Bone marrow smear: 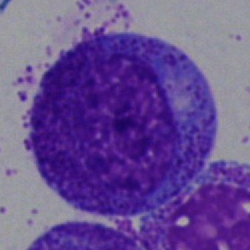Q: What is shown here?
A: This is a progranulocyte.